Image size 250×250 · bone marrow smear · MGG-stained:
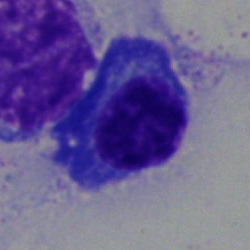 The cell type is plasma cell.